Single-cell crop; peripheral blood film: 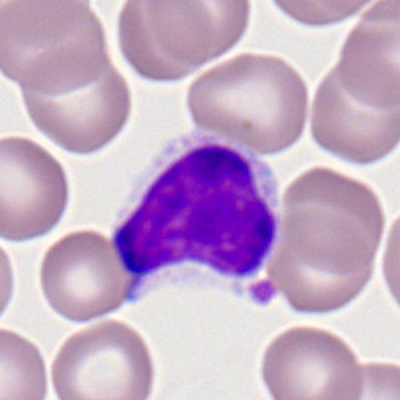 Lymphocyte.